Bone marrow smear · 250×250 · May-Grünwald-Giemsa stain
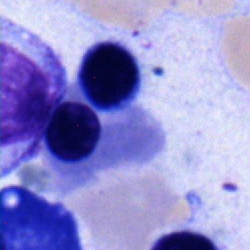
This is a nucleated red cell.